Bone marrow aspirate smear
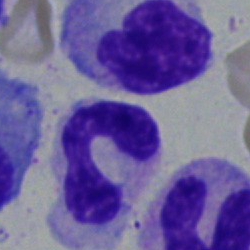
Cell type: stab cell.